Bone marrow smear: 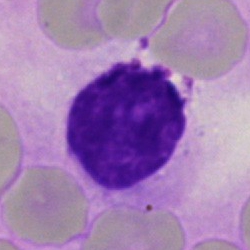Morphology consistent with an artifact.